Bone marrow smear:
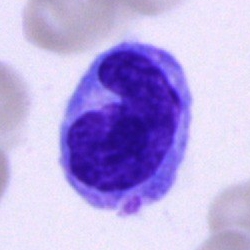 Q: What is the morphological classification of this cell?
A: A monocyte.